Bone marrow aspirate smear.
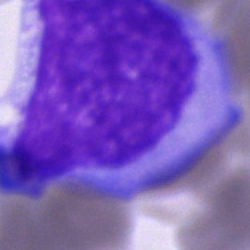
Classification: unidentifiable cell.